Bone marrow aspirate smear: 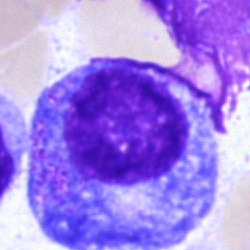

Morphology consistent with a progranulocyte.